Romanowsky-type stain · 100× oil immersion, 14.14 px/µm · peripheral blood smear — 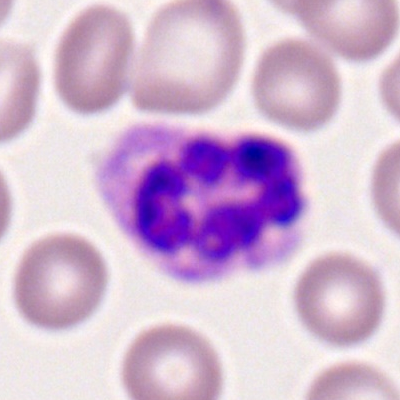

Cell: neutrophil (segmented).